Bone marrow smear; 250 by 250 pixels; single-cell crop
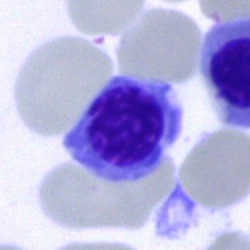
The cell is nucleated red cell.